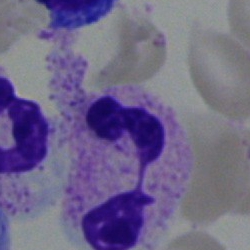 Q: Which cell type is shown here?
A: It is a segmented neutrophil.